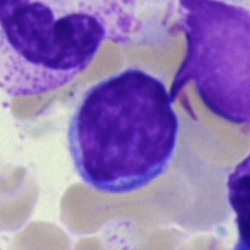
{"cell_type": "lymphocyte"}